Bone marrow smear
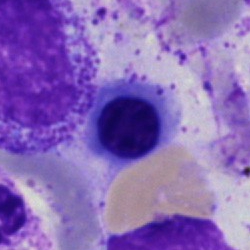 Impression → erythroblast.